Bone marrow aspirate smear.
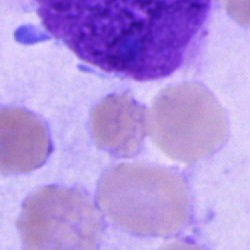 Specimen: bone marrow smear.
Morphological class: artifact.